Bone marrow smear · image size 250×250 · cell of interest centered in the field:
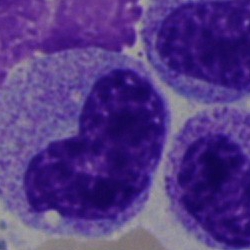
Metamyelocyte.